Bone marrow smear.
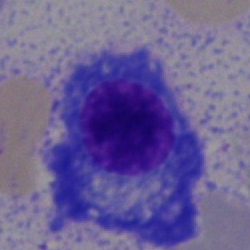Morphology consistent with a plasma cell.